Bone marrow aspirate smear:
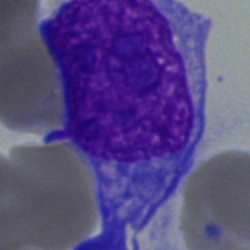

Blast cell.